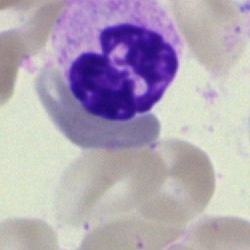 A polymorphonuclear neutrophil on a bone marrow smear.